Bone marrow aspirate smear · cropped around one cell: 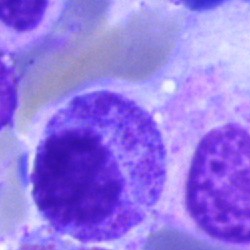 Cell = myelocyte.